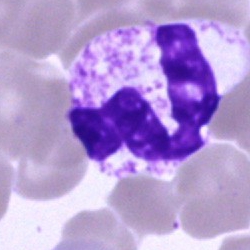

Neutrophil (segmented).